Bone marrow smear; single-cell crop:
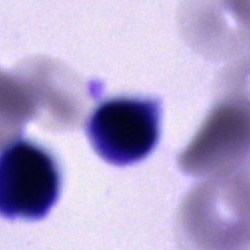

This is an unidentifiable cell.